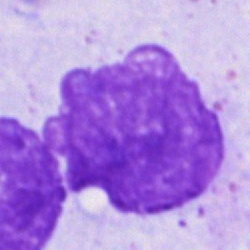The cell shown is an artifact.